Peripheral blood smear: 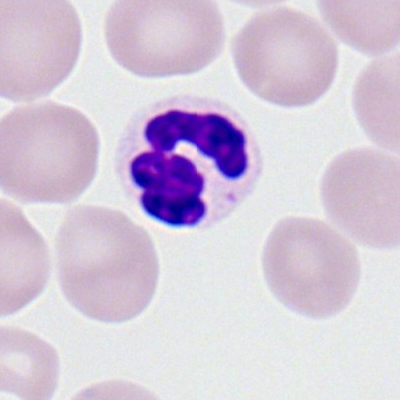

Morphological class: segmented neutrophil.